Bone marrow aspirate smear.
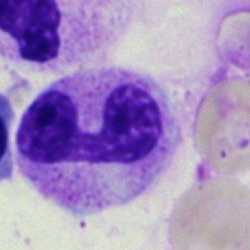Specimen: bone marrow smear.
Morphological class: polymorphonuclear neutrophil.